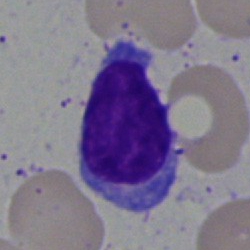
Morphological class — lymphocyte.